Bone marrow smear: 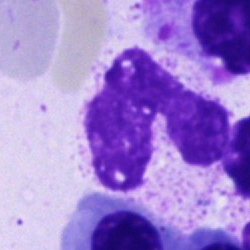

Cell type = neutrophil (segmented).